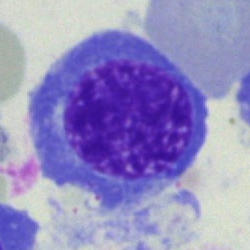 A nucleated red cell.